40× objective, oil immersion. Pappenheim-stained. Bone marrow smear — 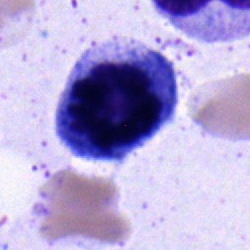{"cell_type": "nucleated red cell", "lineage": "erythroid"}